Pappenheim-stained; 40× oil immersion; bone marrow smear.
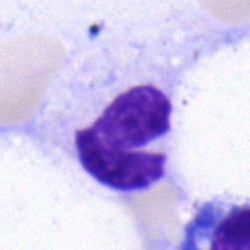 Morphological class: band neutrophil.